Bone marrow smear:
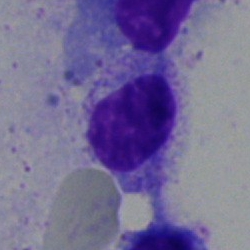The cell type is lymphocyte.